MGG-stained · bone marrow aspirate smear · image size 250×250 — 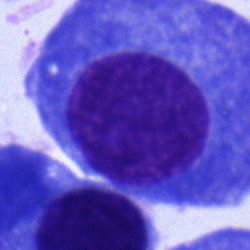The cell type is plasmacyte.